Bone marrow aspirate smear; image size 250×250 — 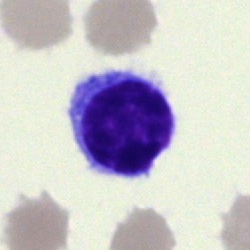 Morphology — lymphocyte.